250×250 px · bone marrow smear:
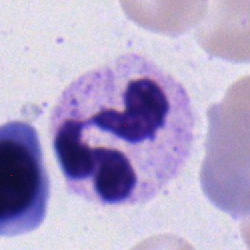

Classification = neutrophil (segmented).